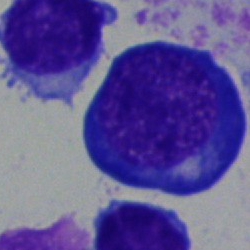Cell at the center identified as a normoblast.